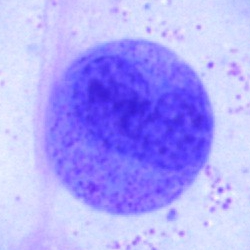
This is an unidentifiable cell.